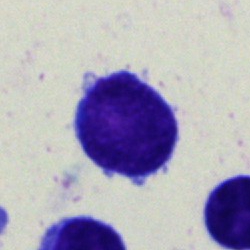Cell — lymphocyte.